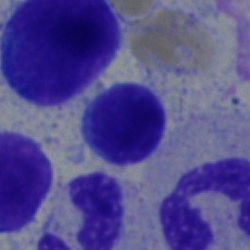
Q: What type of cell is this?
A: Lymphocyte.